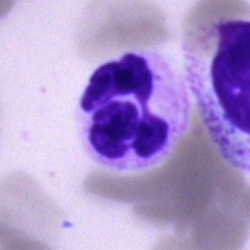
Morphology consistent with a segmented neutrophil.